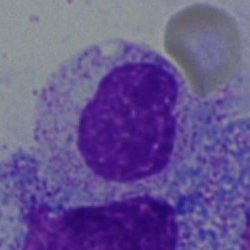 Q: What is the morphological classification of this cell?
A: Myelocyte.